Bone marrow smear: 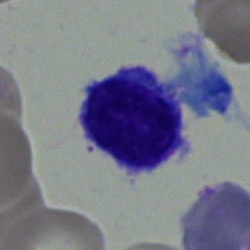

Specimen: bone marrow smear.
Classification: lymphocyte.